Bone marrow aspirate smear
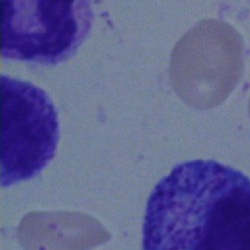A myelocyte.